Bone marrow aspirate smear · 250 by 250 pixels · May-Grünwald-Giemsa stain — 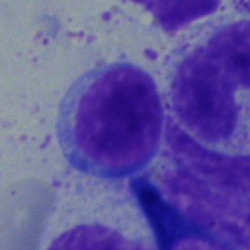 Morphological class = lymphocyte.